Peripheral blood smear — 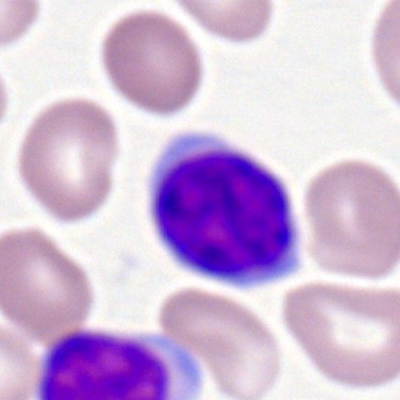Impression → typical lymphocyte.